Bone marrow aspirate smear; 40× oil immersion.
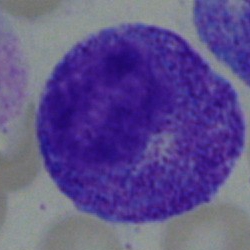
Cell at the center identified as a promyelocyte.